Bone marrow aspirate smear — 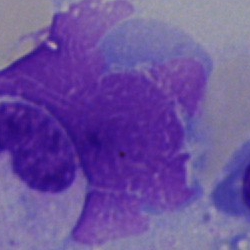Q: What is shown here?
A: It is an artifact.